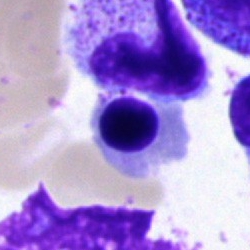Showing a nucleated red blood cell.